Bone marrow aspirate smear; MGG-stained; image size 250×250:
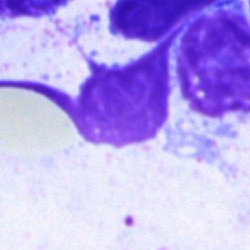 Impression → artefact.